Cropped around one cell; bone marrow smear; 40× objective, oil immersion:
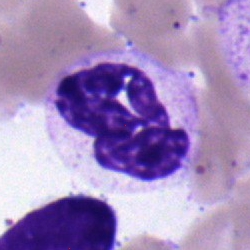 Q: What type of cell is this?
A: A neutrophil (segmented).